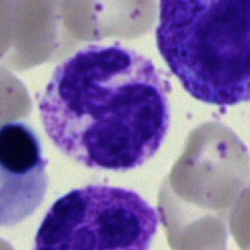Cell — neutrophil (segmented).